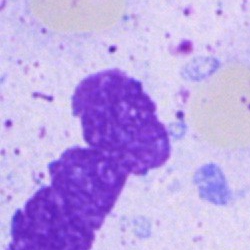

This is an artefact.